250×250 px; 40× objective, oil immersion; bone marrow aspirate smear
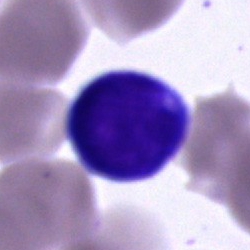
{"cell_type": "lymphocyte", "lineage": "lymphoid"}